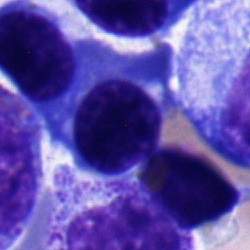

Morphological class — normoblast.